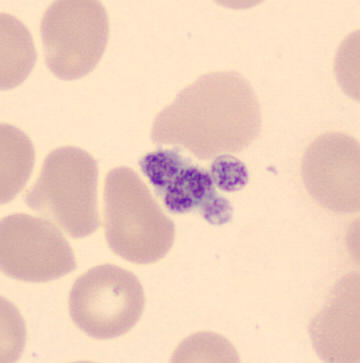

Image: Peripheral blood smear · image size 360×363 · MGG stain.

Morphological class: platelet.